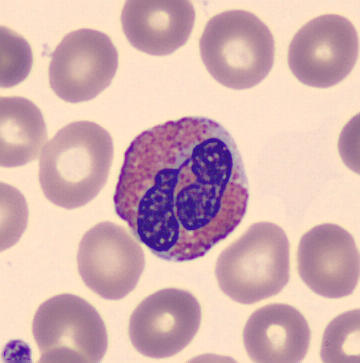 An eosinophilic granulocyte.